Bone marrow aspirate smear:
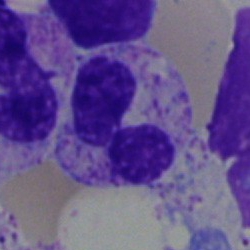
The cell shown is a segmented neutrophil.